Bone marrow smear: 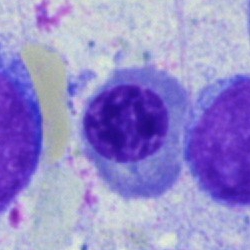Q: Which cell type is shown here?
A: This is a nucleated red blood cell.